MGG-stained · bone marrow aspirate smear.
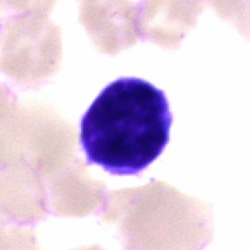Morphology → lymphocyte.